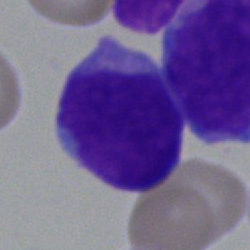
Cell — blast.